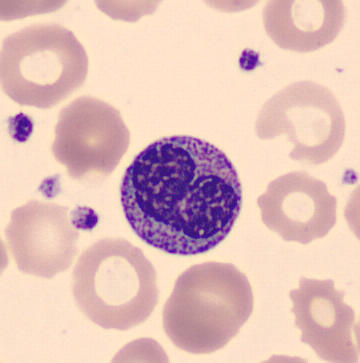 Preparation: CellaVision DM96 · peripheral blood film.
Morphology → metamyelocyte.